Bone marrow smear.
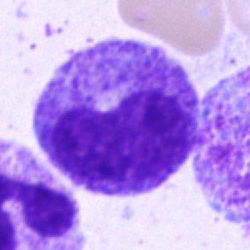

Morphology → metamyelocyte.